Bone marrow aspirate smear: 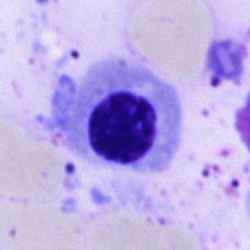
Showing a nucleated red blood cell.